Bone marrow smear; MGG-stained — 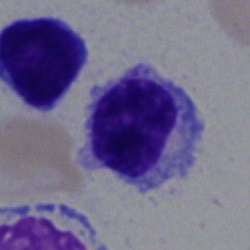
The cell shown is a lymphocyte.